250×250 · bone marrow aspirate smear · cell of interest centered in the field
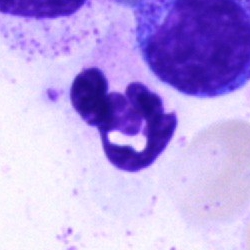
Cell at the center identified as a polymorphonuclear neutrophil.